Pappenheim-stained · bone marrow aspirate smear — 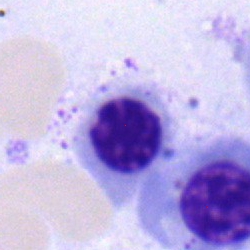

Cell at the center identified as an erythroblast.